Single-cell crop. Bone marrow aspirate smear.
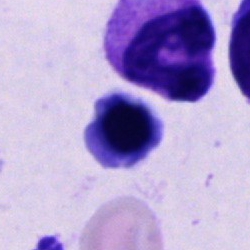This is an unidentifiable cell.